Bone marrow smear: 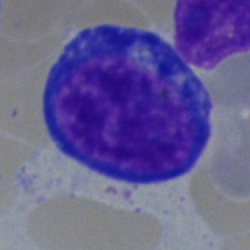Cell at the center identified as a proerythroblast.